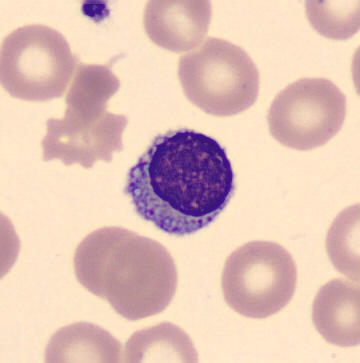
From a peripheral blood smear: a lymphocyte.